Bone marrow aspirate smear
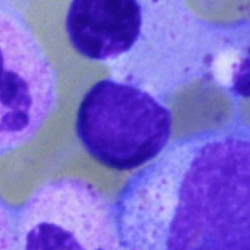This is a lymphocyte.